Bone marrow aspirate smear:
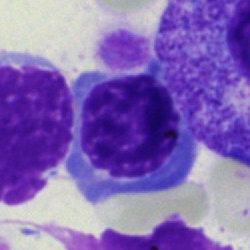 Q: Which cell type is shown here?
A: This is a normoblast.